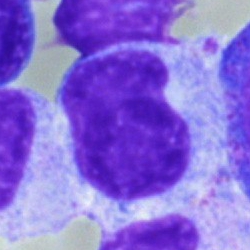Showing a myelocyte.